Bone marrow smear. 40× objective, oil immersion
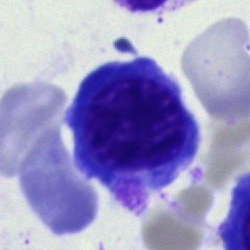
Showing a nucleated red cell.